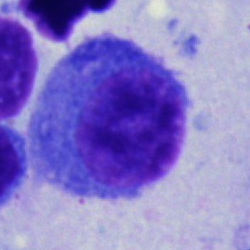{"cell_type": "plasmacyte"}